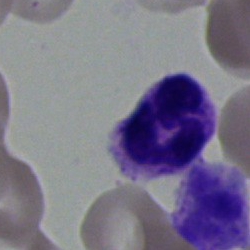Morphology → neutrophil (segmented).